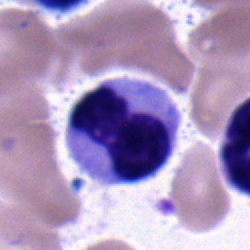
Q: What is the morphological classification of this cell?
A: A monocyte.